250 by 250 pixels · bone marrow aspirate smear: 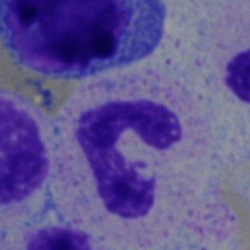
Morphology consistent with a segmented neutrophil.